Bone marrow aspirate smear. Image size 250×250:
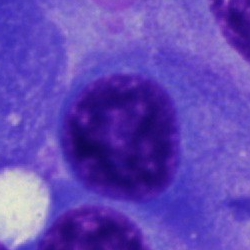 Q: What is the morphological classification of this cell?
A: It is a plasma cell.